Single-cell crop · bone marrow smear · 250 by 250 pixels: 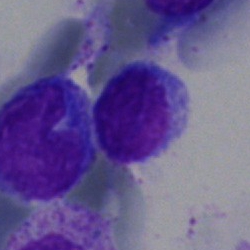 Cell type — lymphocyte.